Bone marrow aspirate smear: 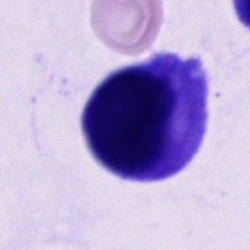

Q: What type of cell is this?
A: Unidentifiable cell.